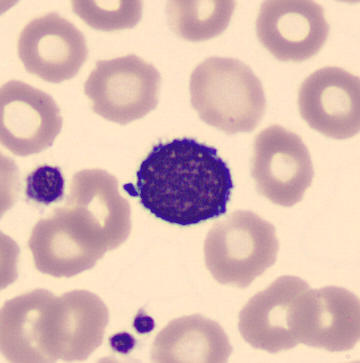 The classification is lymphocyte.

Image: Peripheral blood smear.